Image size 250×250 · bone marrow aspirate smear · 40× objective, oil immersion — 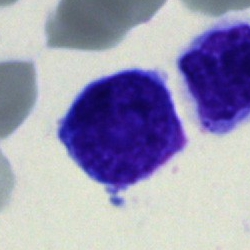 The cell type is lymphocyte.